Bone marrow aspirate smear.
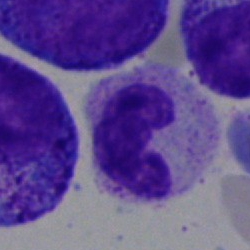
The cell shown is a band-form neutrophil.